Bone marrow aspirate smear: 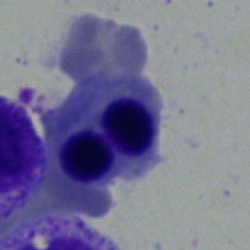 Q: What is the morphological classification of this cell?
A: It is a normoblast.